40× objective, oil immersion; image size 250×250; bone marrow smear:
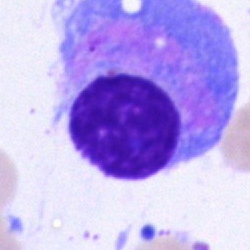

{"cell_type": "plasmacyte"}